Brightfield, 40× oil-immersion objective. Bone marrow smear
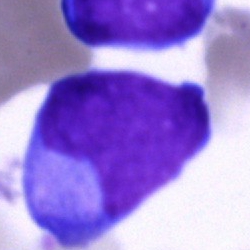
Cell — blast.